40× oil immersion · bone marrow smear · May-Grünwald-Giemsa stain — 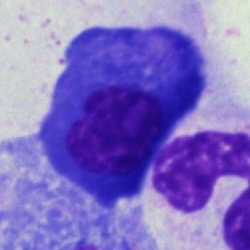Classification: plasma cell.